Bone marrow smear; cell of interest centered in the field
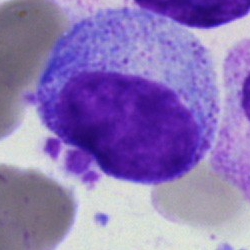
Cell type = myelocyte.